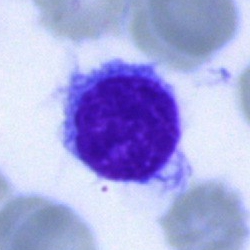Impression → hairy cell.